Bone marrow smear — 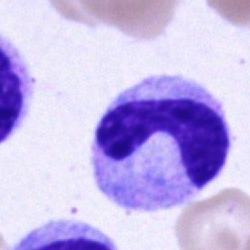Classification — neutrophil (band).